Bone marrow smear — 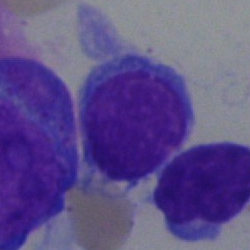

Morphology → lymphocyte.